Bone marrow aspirate smear: 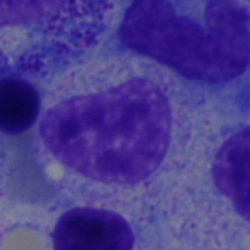
{"cell_type": "myelocyte", "lineage": "myeloid"}